May-Grünwald-Giemsa stain; bone marrow smear; field centered on one cell
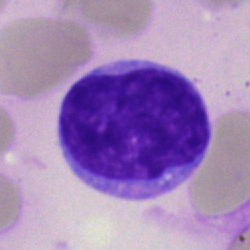 Specimen: bone marrow aspirate smear.
Morphological class: lymphocyte.